Peripheral blood film.
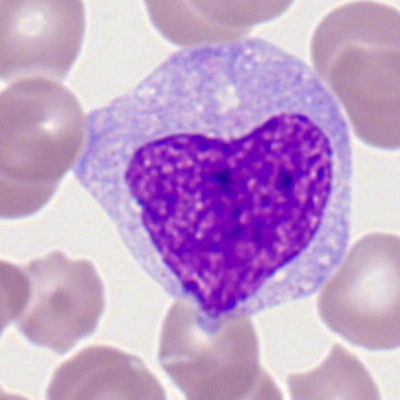 A monocyte.